Field centered on one cell · bone marrow aspirate smear:
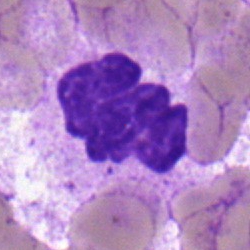
Showing a segmented neutrophil.